250×250 px · bone marrow aspirate smear: 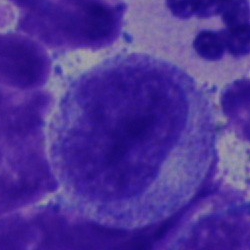
A promyelocyte.